Peripheral blood film: 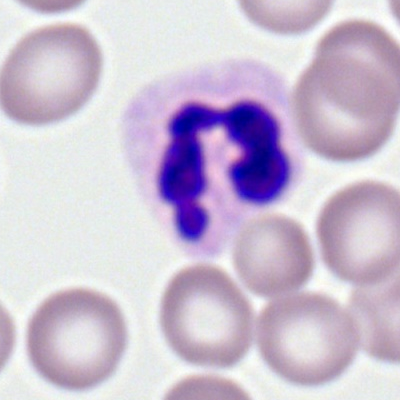The morphological class is segmented neutrophil.